Bone marrow aspirate smear — 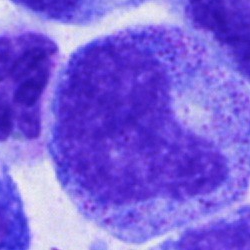Showing a metamyelocyte.